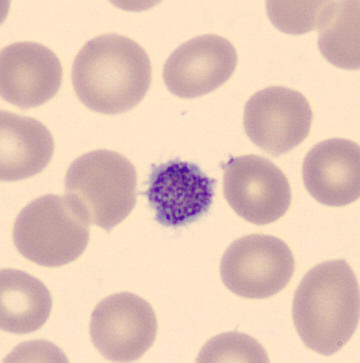

Peripheral blood film; automated cell imaging (CellaVision DM96). A platelet (thrombocyte).